Bone marrow aspirate smear.
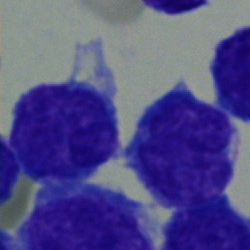Showing a blast.